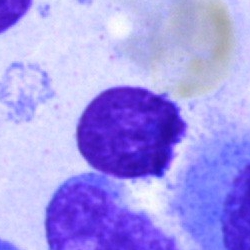 Specimen: bone marrow aspirate smear.
Cell: artifact.